Bone marrow aspirate smear: 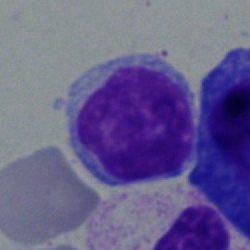Morphology → lymphocyte.